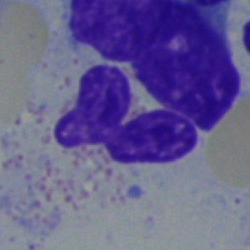
Single-cell crop from a bone marrow smear: polymorphonuclear neutrophil.